Peripheral blood smear; field centered on one cell
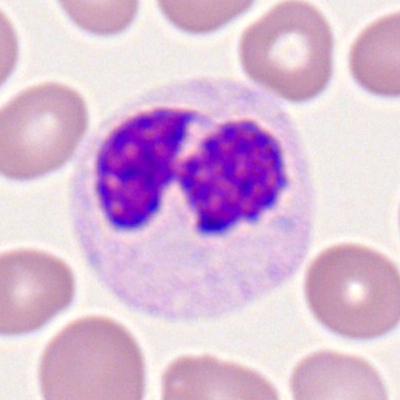 Specimen: peripheral blood smear.
Morphological class: neutrophil (segmented).
Lineage: myeloid.